250×250; bone marrow aspirate smear:
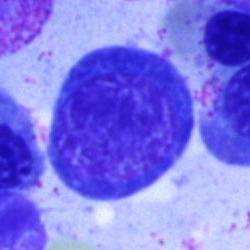
Cell = normoblast.